Bone marrow aspirate smear · 250 by 250 pixels: 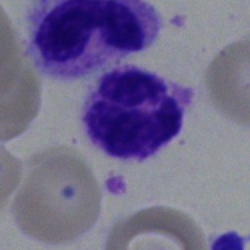

Classification — segmented neutrophil.